Bone marrow smear.
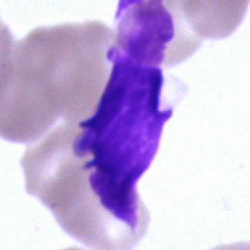Specimen: bone marrow smear.
Cell type: artifact.